40× oil immersion; bone marrow smear
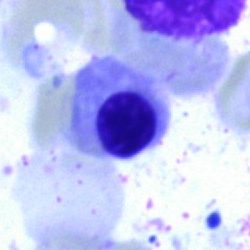 The morphological class is nucleated red blood cell.